Peripheral blood film: 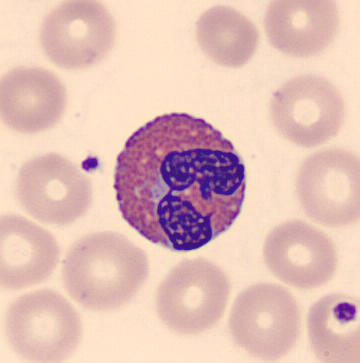

An eosinophil.